Bone marrow aspirate smear. 250 by 250 pixels — 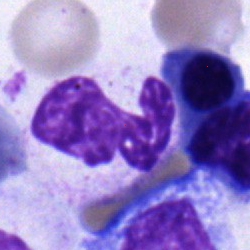Specimen: bone marrow aspirate smear.
Cell type: neutrophil (segmented).